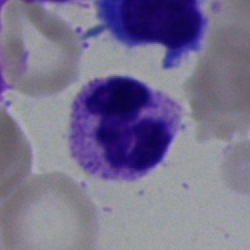

Q: What is the morphological classification of this cell?
A: A polymorphonuclear neutrophil.